Bone marrow smear:
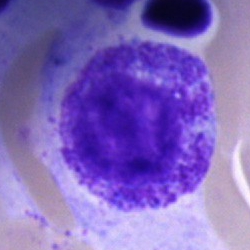This is a progranulocyte.